Bone marrow aspirate smear. Pappenheim-stained
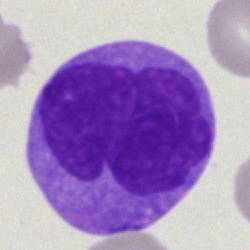

Q: Which cell type is shown here?
A: Blast.